Bone marrow aspirate smear; brightfield microscopy, 40× oil immersion.
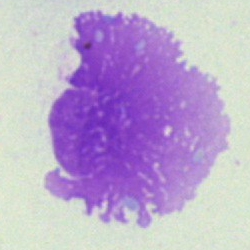
Morphological class: artifact.